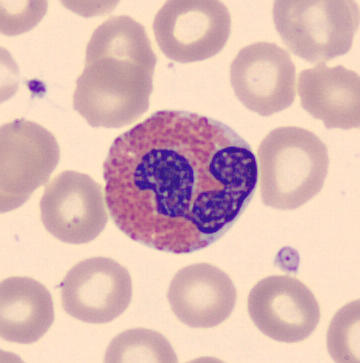 Image: Peripheral blood smear. Morphological class: eosinophil.